Bone marrow smear — 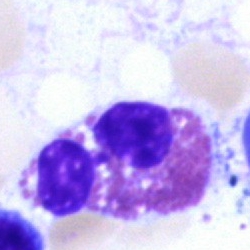
Q: What is the morphological classification of this cell?
A: This is an eosinophil.